Peripheral blood smear: 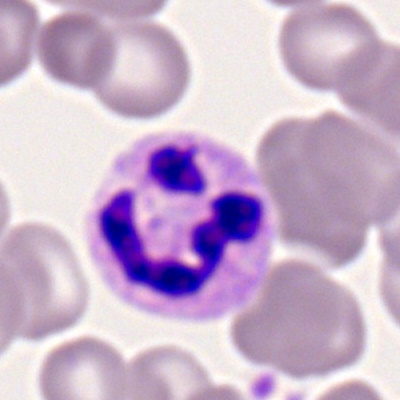

Impression → segmented neutrophil.